Pappenheim-stained. Bone marrow aspirate smear — 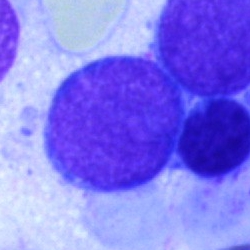
Morphological class — blast.